Bone marrow aspirate smear.
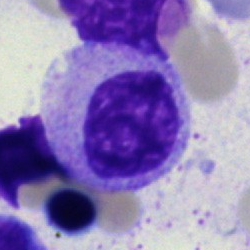

Q: What is shown here?
A: It is a myelocyte.